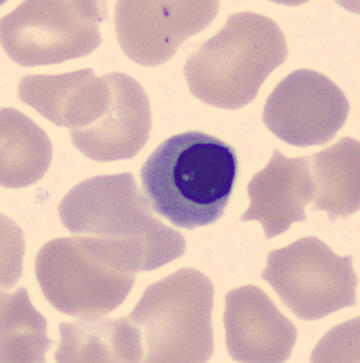Q: What cell is this?
A: Nucleated red cell.
Acquisition: Peripheral blood film.